Bone marrow smear.
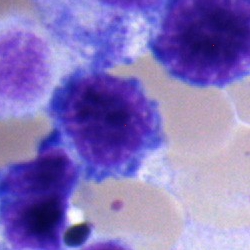

Impression — normoblast.